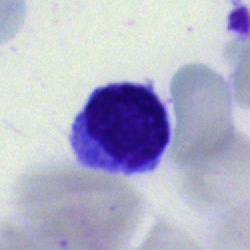
The cell shown is a lymphocyte.